250×250 px; MGG-stained; bone marrow smear:
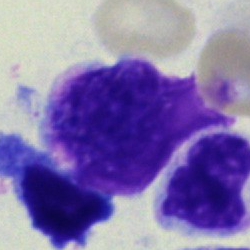

The morphological class is artifact.